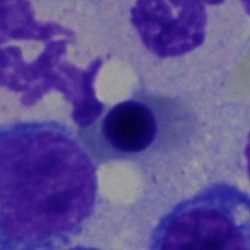

Classification: erythroblast.